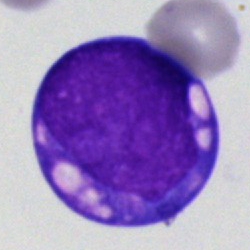 Single-cell crop from a bone marrow smear: blast.